Peripheral blood smear
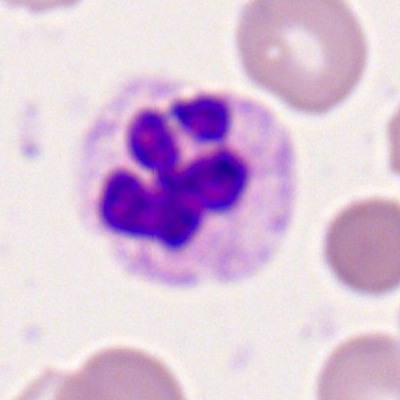
Showing a segmented neutrophil.